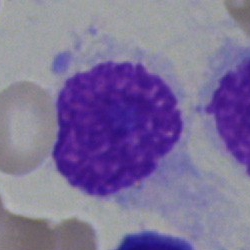

Q: What is shown here?
A: It is an artefact.